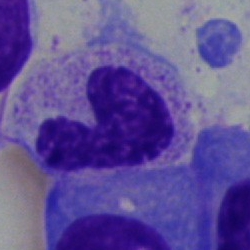 Morphological class: stab cell.